Bone marrow aspirate smear — 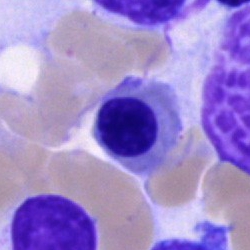

Cell type: normoblast.